Peripheral blood smear
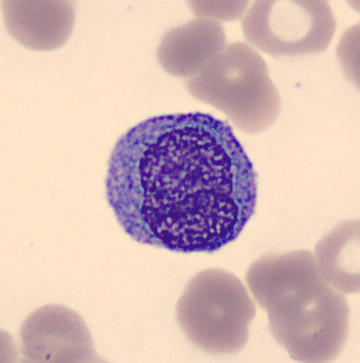

Q: Identify the cell.
A: It is a monocyte.